Peripheral blood smear:
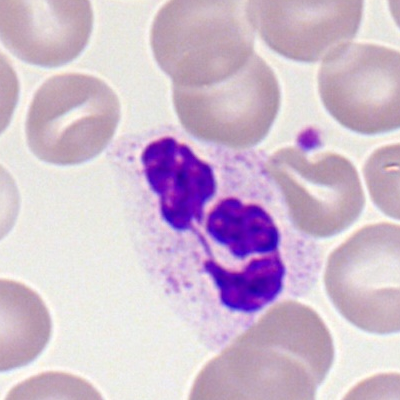

Impression → polymorphonuclear neutrophil.